Cropped around one cell; bone marrow aspirate smear.
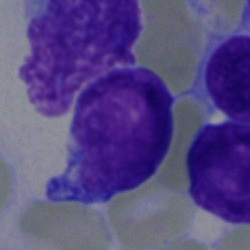Morphological class — blast.